Cell of interest centered in the field; 40× oil immersion; bone marrow aspirate smear.
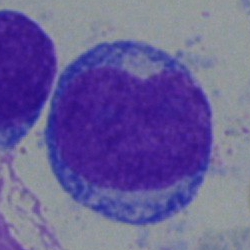 Classification: blast.